MGG-stained. Bone marrow aspirate smear. Single-cell crop — 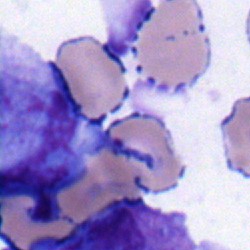Classification: blast.